Peripheral blood smear; single-cell crop: 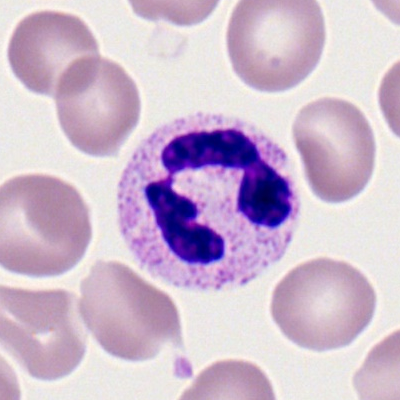

Morphological class = segmented neutrophil.